Bone marrow aspirate smear. 250 by 250 pixels — 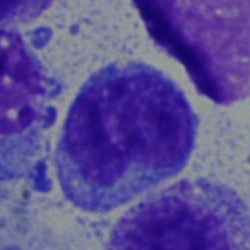Showing a monocyte.